Bone marrow smear; brightfield microscopy, 40× oil immersion.
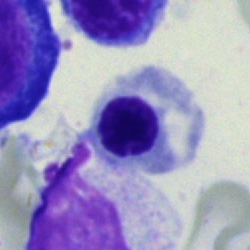

Q: What is the morphological classification of this cell?
A: This is a normoblast.